Bone marrow aspirate smear.
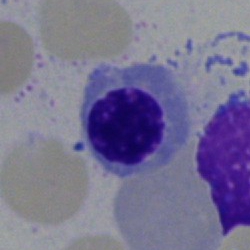The cell shown is an erythroblast.